40× oil immersion · bone marrow smear:
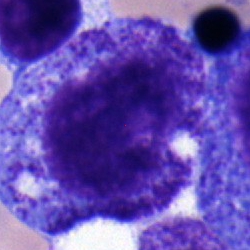 Q: What type of cell is this?
A: This is a promyelocyte.